May-Grünwald-Giemsa stain. Bone marrow aspirate smear
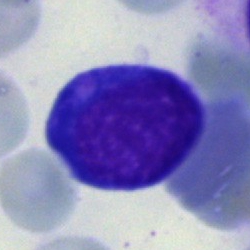

Q: What is shown here?
A: It is a normoblast.